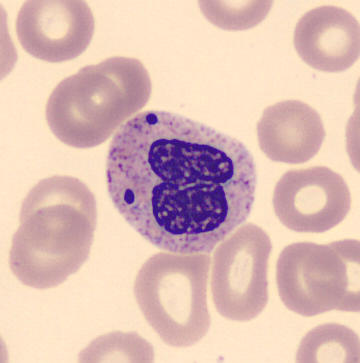
Image: Field centered on one cell.
Specimen: peripheral blood smear.
Cell: metamyelocyte.